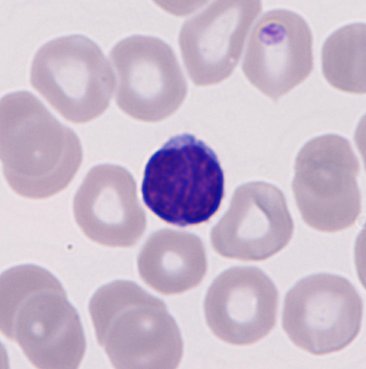

A lymphocyte.